Bone marrow smear
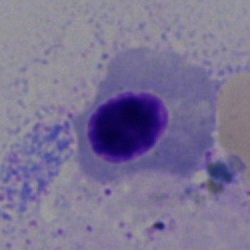Cell = normoblast.